Bone marrow aspirate smear
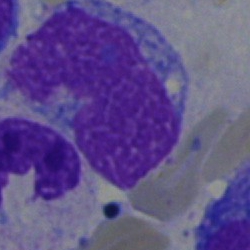
Classification — artifact.